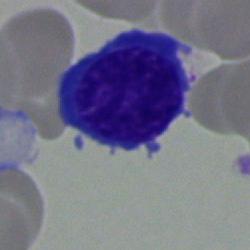Cell type: lymphocyte.